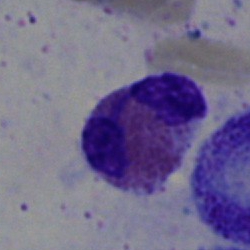
{"cell_type": "eosinophil", "lineage": "myeloid"}